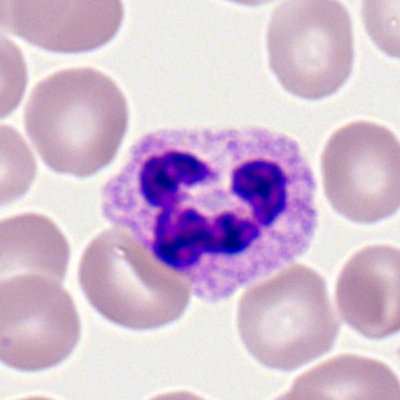
Cell type — segmented neutrophil.